Bone marrow aspirate smear.
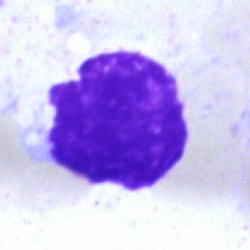Showing an artefact.